250 by 250 pixels; single-cell crop; bone marrow smear — 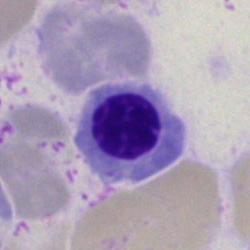 Classification — erythroblast.